Cropped around one cell. Bone marrow smear — 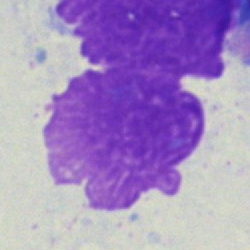

The morphological class is artefact.